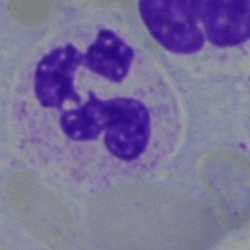 Bone marrow aspirate smear, cell at the center — segmented neutrophil.